Peripheral blood smear
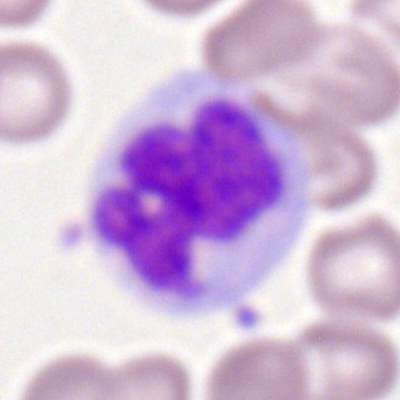

Cell at the center identified as a monocyte.